Single-cell crop; 40× oil immersion; bone marrow smear.
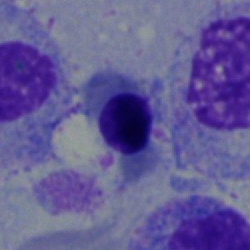 Classification = normoblast.